Bone marrow smear: 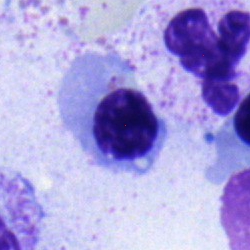Morphology consistent with a nucleated red cell.